Bone marrow smear · brightfield, 40× oil-immersion objective — 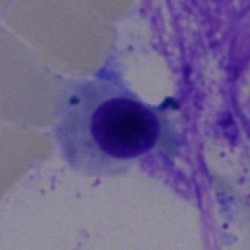
Q: Identify the cell.
A: An erythroblast.